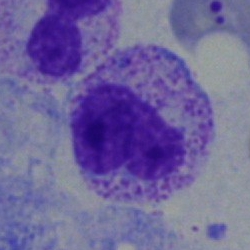

{"cell_type": "metamyelocyte", "lineage": "myeloid"}